Bone marrow aspirate smear: 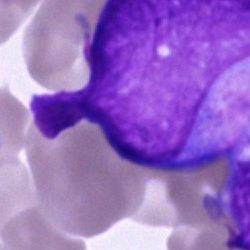

{"cell_type": "blast cell"}